Bone marrow aspirate smear. May-Grünwald-Giemsa stain. Field centered on one cell — 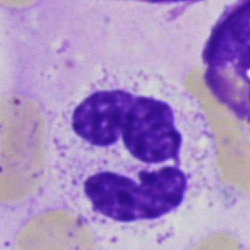
This is a neutrophil (segmented).